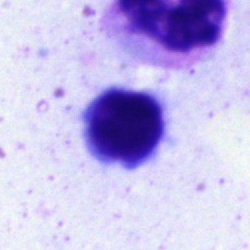 A lymphocyte on a bone marrow smear.